Brightfield, 40× oil-immersion objective; bone marrow aspirate smear: 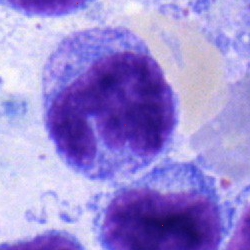Q: Which cell type is shown here?
A: Lymphocyte.